250×250 px. Single-cell crop. Bone marrow smear: 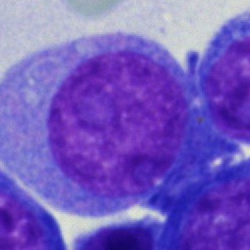

The cell shown is a blast.